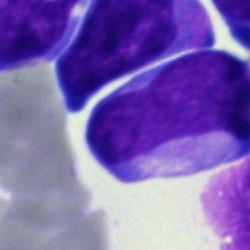 Morphology consistent with a blast cell.